Cell of interest centered in the field; bone marrow aspirate smear:
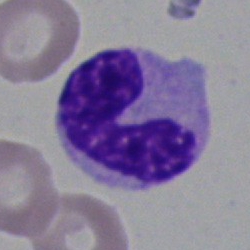
Classification — band-form neutrophil.